Bone marrow smear: 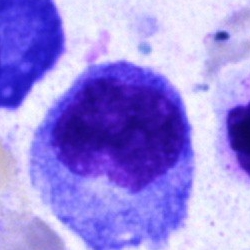

Morphology consistent with a promyelocyte.